Bone marrow aspirate smear
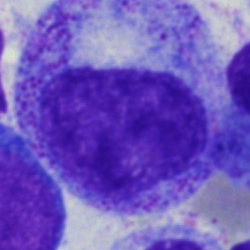 Impression — promyelocyte.